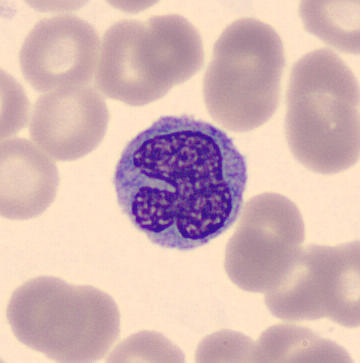 Monocyte.
Preparation: Imaged on a CellaVision DM96 analyser; peripheral blood film.